Bone marrow aspirate smear.
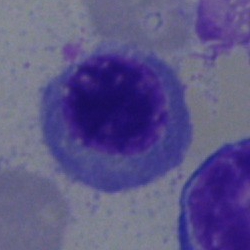
Morphology consistent with a nucleated red cell.